Single-cell crop; peripheral blood smear; 400×400:
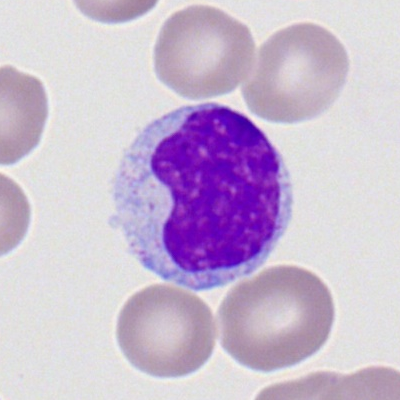
Q: Identify the cell.
A: A lymphocyte.